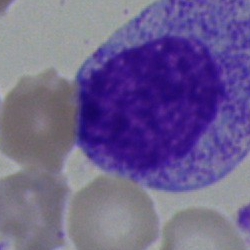 Promyelocyte.